250×250. Bone marrow smear. Field centered on one cell — 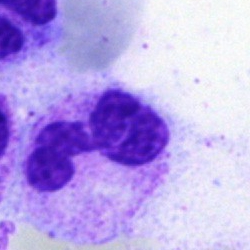

The cell shown is a neutrophil (segmented).